Peripheral blood smear. Romanowsky-type stain. 100× oil immersion:
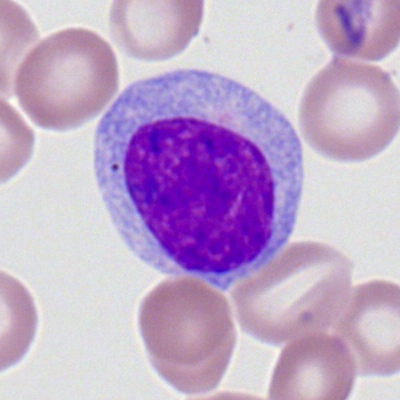

Morphology — myeloblast.